Image size 250×250. Bone marrow aspirate smear: 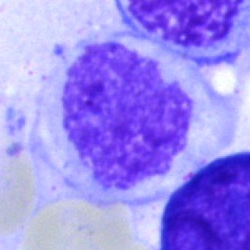
Morphology consistent with an artifact.